400×400 px. Peripheral blood film — 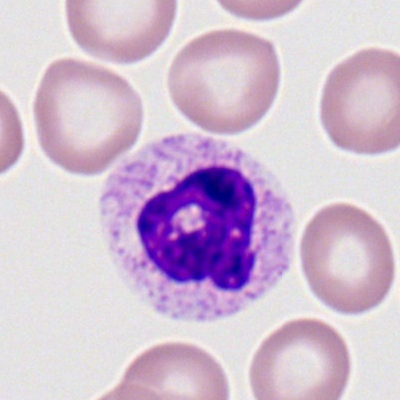Impression — polymorphonuclear neutrophil.